MGG-stained · single-cell crop · bone marrow smear.
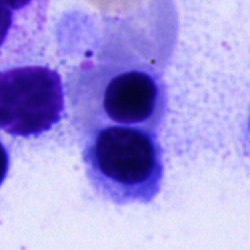 Q: Which cell type is shown here?
A: This is a nucleated red cell.